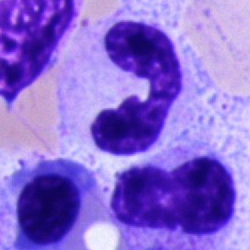
The cell shown is a neutrophil (segmented).